Bone marrow smear — 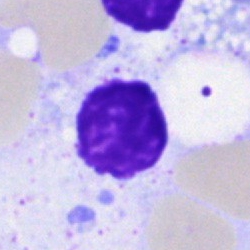
Morphology → artifact.